Bone marrow smear — 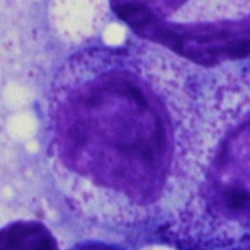 Impression — myelocyte.